Bone marrow smear — 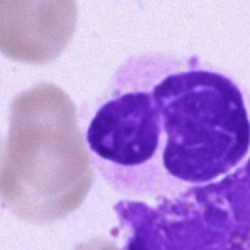
An artifact.